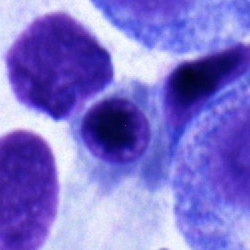

Classification = erythroblast.